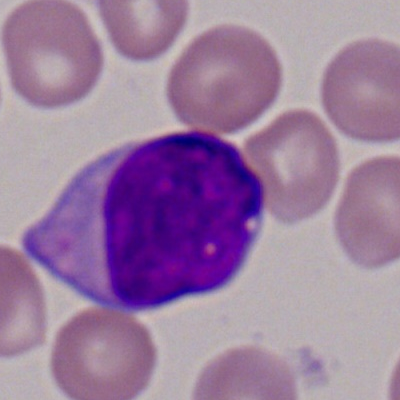The cell shown is a neutrophil (segmented).